Bone marrow aspirate smear. 40× objective, oil immersion
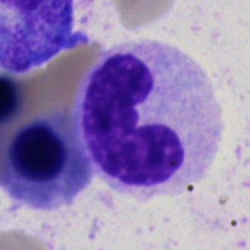

Cell type — band neutrophil.